Bone marrow aspirate smear
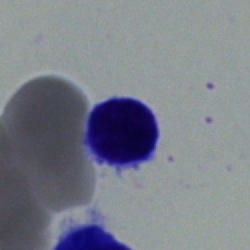 Morphology consistent with a lymphocyte.